Bone marrow aspirate smear — 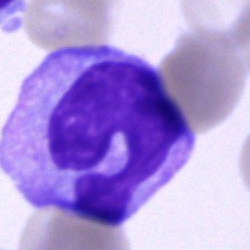

The cell shown is a monocyte.